Bone marrow smear.
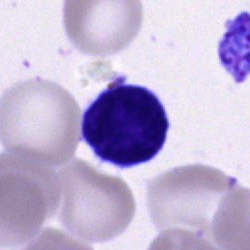 Showing a lymphocyte.